Pappenheim-stained · bone marrow aspirate smear · cell of interest centered in the field:
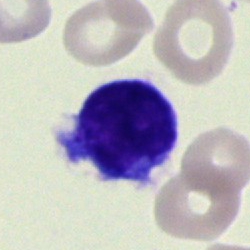
Q: What is the morphological classification of this cell?
A: It is a lymphocyte.